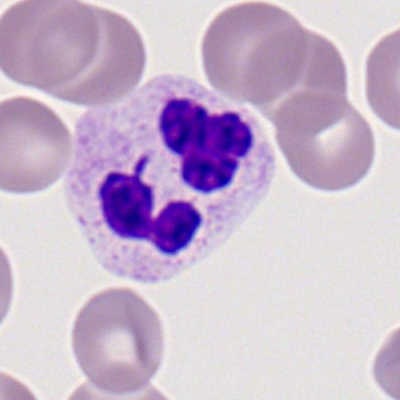 A neutrophil (segmented) on a peripheral blood smear.